Bone marrow aspirate smear.
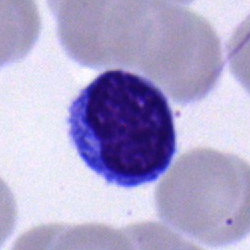Cell type: lymphocyte.